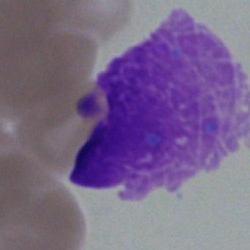
Q: Which cell type is shown here?
A: This is a blast.